Bone marrow aspirate smear
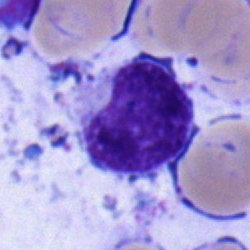

Morphology consistent with a metamyelocyte.